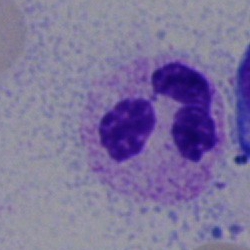
The cell shown is a neutrophil (segmented).